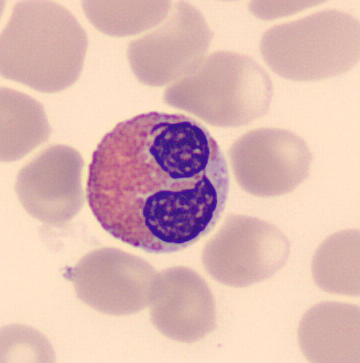 Cell at the center identified as an eosinophil.